250×250 px. Bone marrow aspirate smear — 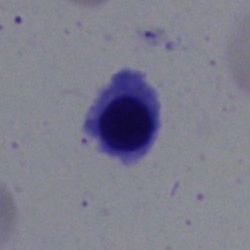
This is an erythroblast.